Brightfield microscopy, 40× oil immersion. May-Grünwald-Giemsa stain. Bone marrow aspirate smear: 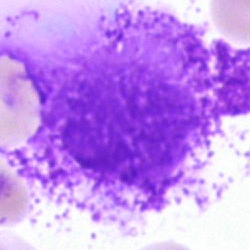
Q: What is shown here?
A: This is an artefact.